Bone marrow aspirate smear
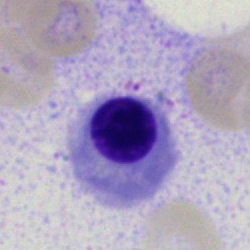An erythroblast.